Bone marrow smear: 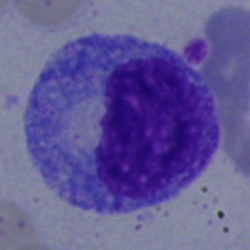

Showing a promyelocyte.